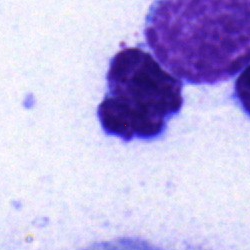

Q: What is shown here?
A: This is a lymphocyte.